Bone marrow smear
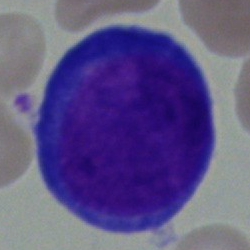Promyelocyte.